Bone marrow smear.
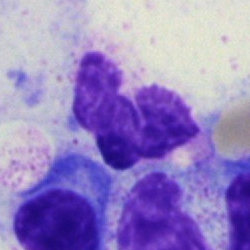 Morphology → stab cell.